40× objective, oil immersion · bone marrow smear: 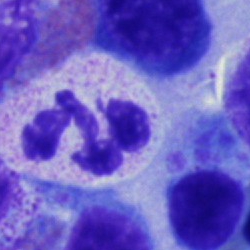

Specimen: bone marrow smear.
Cell: polymorphonuclear neutrophil.
Lineage: myeloid.